Peripheral blood film — 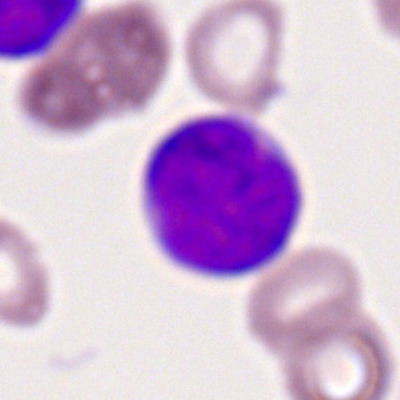Specimen: peripheral blood smear.
Morphological class: myeloid blast.
Lineage: myeloid.